Bone marrow aspirate smear
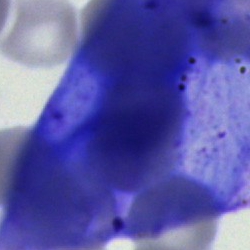

Showing an artefact.